Bone marrow smear — 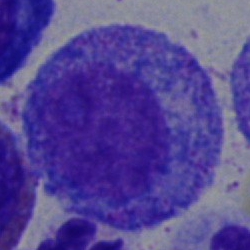
The cell shown is a promyelocyte.